Bone marrow smear
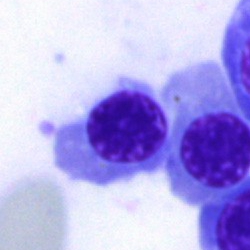

Cell type — nucleated red cell.